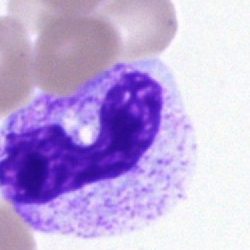
Showing a neutrophil (band).